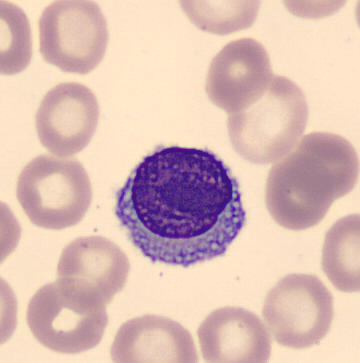Image: Peripheral blood film.
Morphology consistent with a lymphocyte.